Bone marrow aspirate smear — 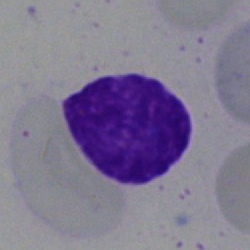

Cell at the center identified as a lymphocyte.